Bone marrow smear — 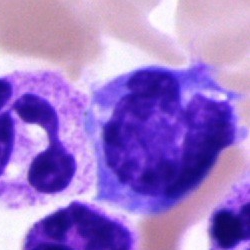

Specimen: bone marrow smear.
Classification: monocyte.
Lineage: myeloid.